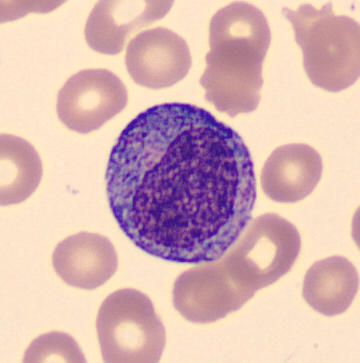Promyelocyte. MGG-stained. Peripheral blood smear.